Bone marrow smear. Image size 250×250
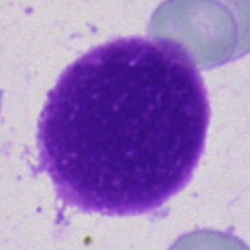

An artifact.